Bone marrow aspirate smear.
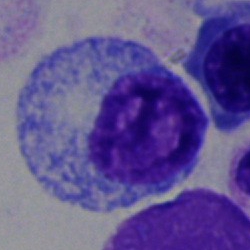 Morphology — myelocyte.